Bone marrow smear:
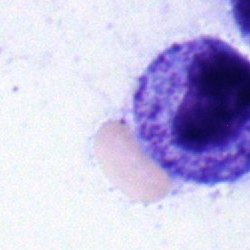Morphology — myelocyte.